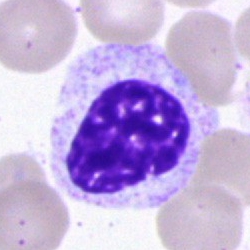 Specimen: bone marrow aspirate smear.
Morphological class: myelocyte.
Lineage: myeloid.